Bone marrow smear — 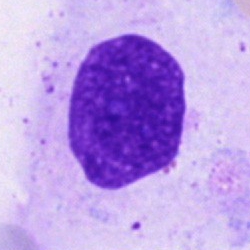

Morphology consistent with an artifact.